Cropped around one cell. Bone marrow smear: 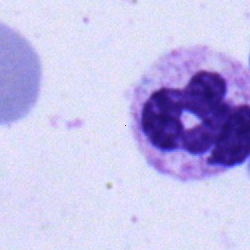

Classification: segmented neutrophil.